MGG-stained; bone marrow aspirate smear: 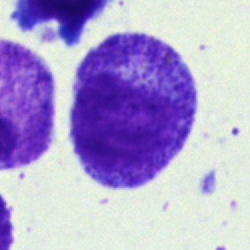
Q: Which cell type is shown here?
A: This is a myelocyte.